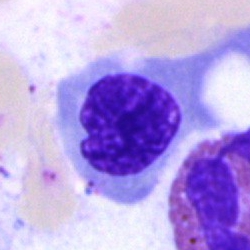
Q: Identify the cell.
A: It is a nucleated red blood cell.